Bone marrow smear:
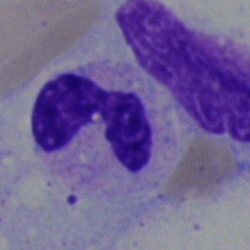The classification is segmented neutrophil.